Bone marrow smear; brightfield, 40× oil-immersion objective; MGG-stained:
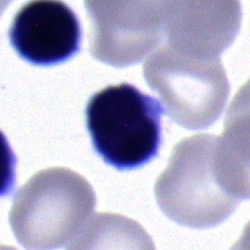

{"cell_type": "lymphocyte", "lineage": "lymphoid"}